Bone marrow aspirate smear · 250×250 px · MGG-stained — 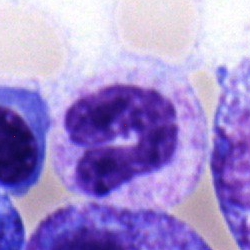
Showing a stab cell.